May-Grünwald-Giemsa stain. Bone marrow aspirate smear. Brightfield microscopy, 40× oil immersion:
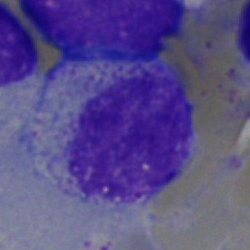Classification = myelocyte.